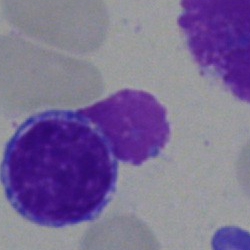 Morphology — lymphocyte.